Bone marrow aspirate smear · single-cell crop — 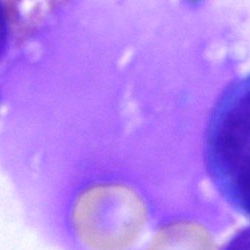{"cell_type": "artefact"}